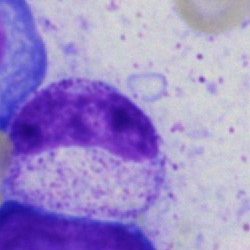

Cell type: metamyelocyte.